Single-cell crop; 40× oil immersion; bone marrow aspirate smear — 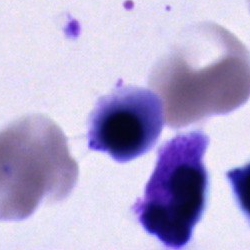 Morphology consistent with an unidentifiable cell.